Peripheral blood film: 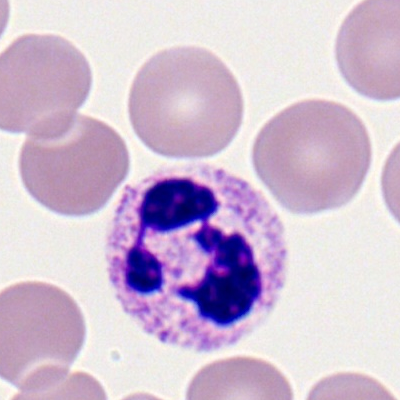
Showing a segmented neutrophil.